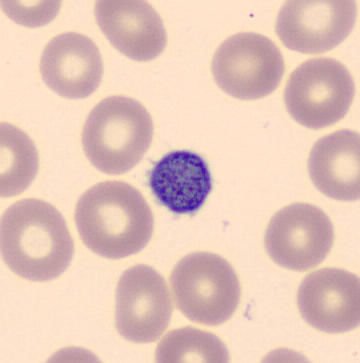Q: What is shown here?
A: This is a platelet (thrombocyte).